Bone marrow aspirate smear — 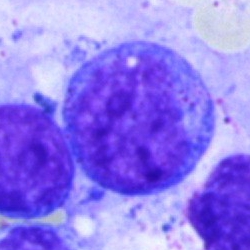The cell type is blast.